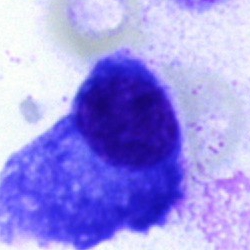
Impression → plasmacyte.